Brightfield, 40× oil-immersion objective · bone marrow smear.
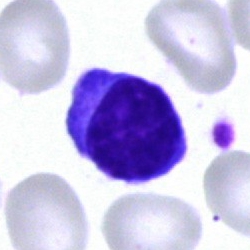
Specimen: bone marrow aspirate smear.
Cell type: plasmacyte.